Peripheral blood smear: 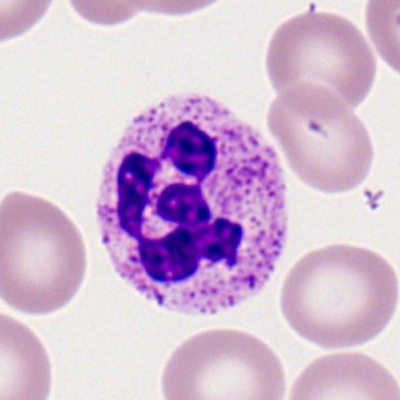Cell: neutrophil (segmented).